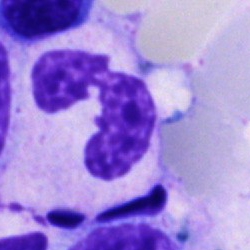
Q: Identify the cell.
A: A stab cell.